MGG-stained · bone marrow aspirate smear
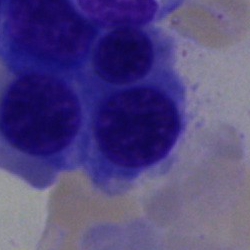

Specimen: bone marrow aspirate smear.
Morphological class: normoblast.